Bone marrow smear:
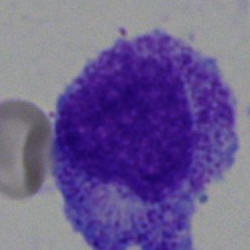Cell at the center identified as a myelocyte.